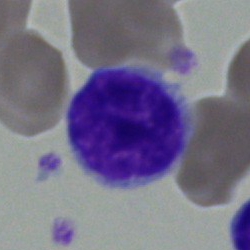
The cell shown is a lymphocyte.